Bone marrow smear: 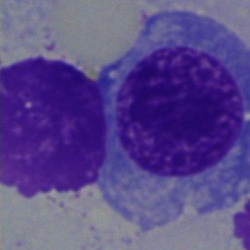

Q: What type of cell is this?
A: It is a nucleated red blood cell.